Bone marrow smear — 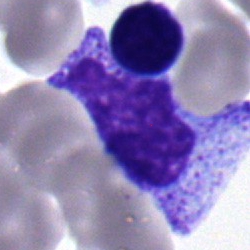

{"cell_type": "promyelocyte", "lineage": "myeloid"}